Bone marrow smear; image size 250×250: 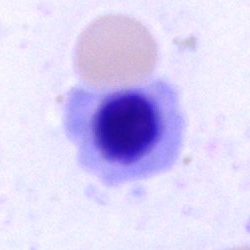
This is an erythroblast.